Bone marrow smear; 40× objective, oil immersion — 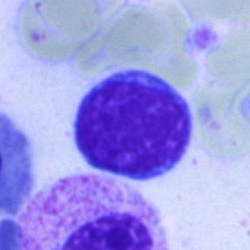 The cell type is lymphocyte.